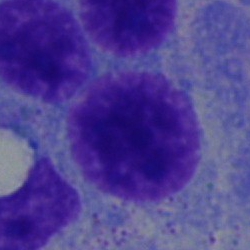
Q: Identify the cell.
A: A plasma cell.